May-Grünwald-Giemsa stain; 250 by 250 pixels; bone marrow aspirate smear.
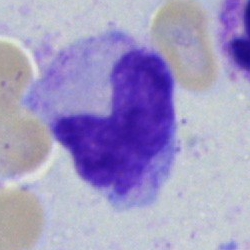

Classification = band neutrophil.